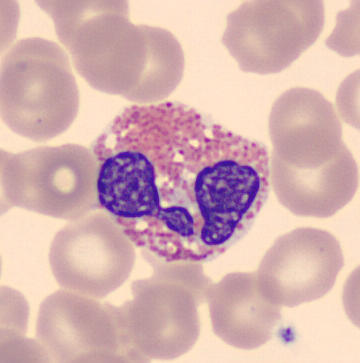{"cell_type": "eosinophilic granulocyte"}
Acquisition: Peripheral blood smear.